Cropped around one cell; bone marrow smear:
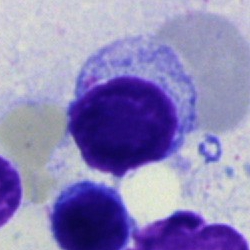
Q: What is shown here?
A: Lymphocyte.